250×250 · brightfield, 40× oil-immersion objective · bone marrow aspirate smear
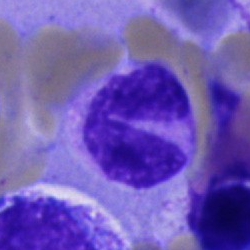
Morphological class = polymorphonuclear neutrophil.